Bone marrow aspirate smear
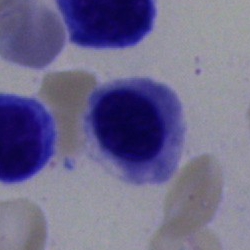 This is a nucleated red blood cell.